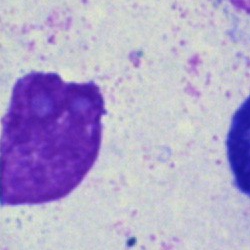Q: What is shown here?
A: It is an artifact.